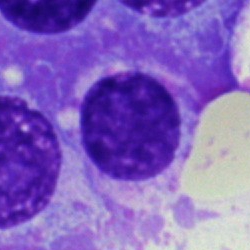
Classification — plasma cell.